Bone marrow smear: 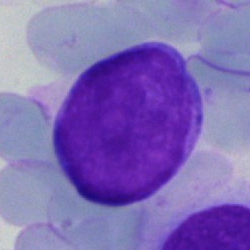Specimen: bone marrow smear.
Morphological class: blast.